Bone marrow aspirate smear
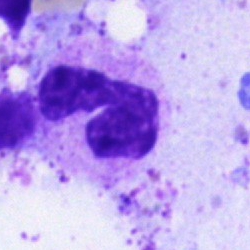Cell = polymorphonuclear neutrophil.